Bone marrow aspirate smear; 40× oil immersion: 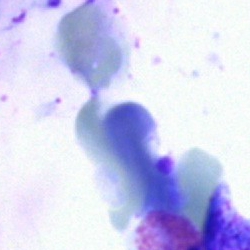 Specimen: bone marrow aspirate smear.
Cell: artefact.